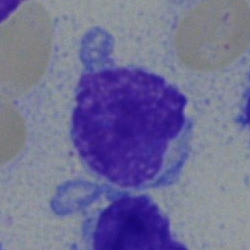
Morphological class: lymphocyte.